Bone marrow aspirate smear · cropped around one cell — 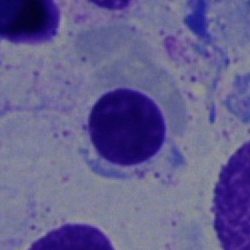 The cell type is nucleated red blood cell.